Brightfield microscopy, 40× oil immersion · bone marrow smear · Pappenheim-stained: 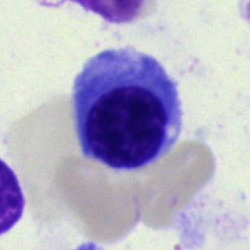
{"cell_type": "normoblast", "lineage": "erythroid"}